Bone marrow aspirate smear.
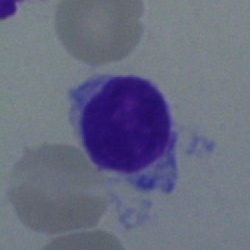
Morphological class = lymphocyte.